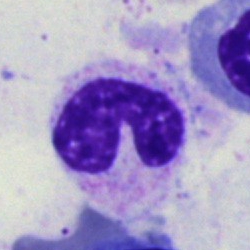Cell: band-form neutrophil.